MGG-stained; bone marrow aspirate smear: 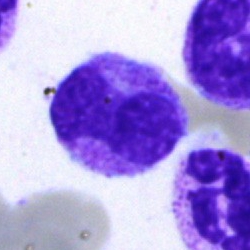 {"cell_type": "band-form neutrophil"}